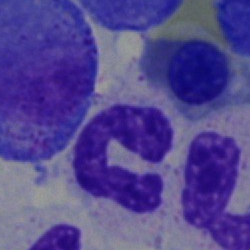
The cell is neutrophil (segmented).